Bone marrow aspirate smear:
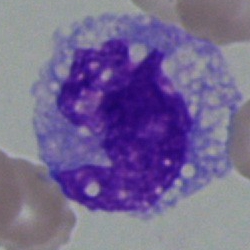 Morphology → monocyte.